Bone marrow smear:
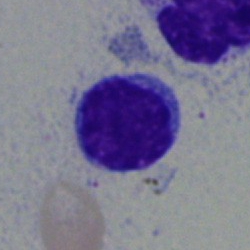 Cell at the center identified as a lymphocyte.